CellaVision DM96; peripheral blood smear; 360 by 363 pixels — 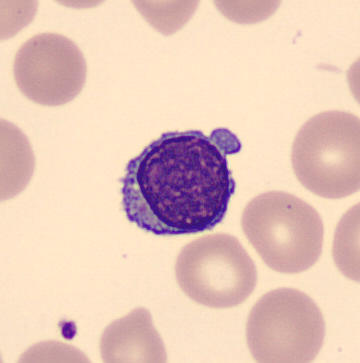
Identified as a lymphocyte.